Pappenheim-stained. Bone marrow smear:
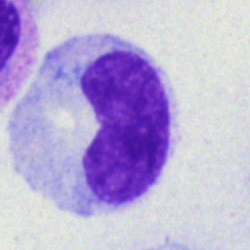 Band-form neutrophil.